Bone marrow aspirate smear · 250 by 250 pixels.
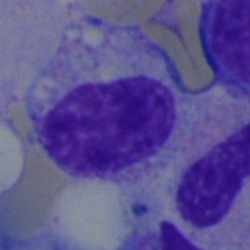
An artifact.